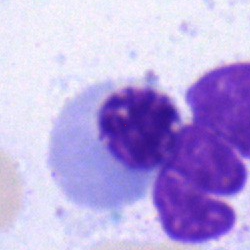

Specimen: bone marrow smear.
Classification: nucleated red blood cell.
Lineage: erythroid.